Bone marrow smear.
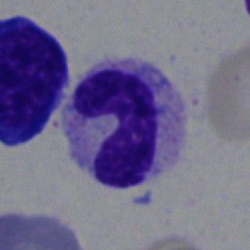A stab cell.